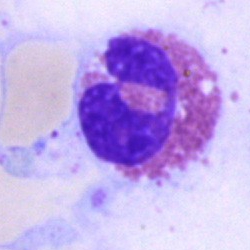Specimen: bone marrow aspirate smear.
Cell type: eosinophil.
Lineage: myeloid.